40× oil immersion. Bone marrow aspirate smear. Single-cell crop.
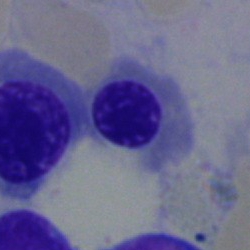
Morphology → erythroblast.